Bone marrow aspirate smear; brightfield, 40× oil-immersion objective; single-cell crop.
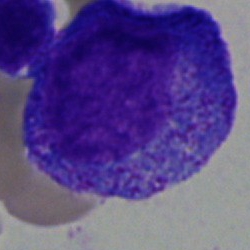
A promyelocyte.